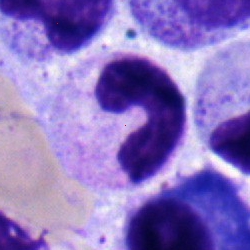 Morphological class: stab cell.